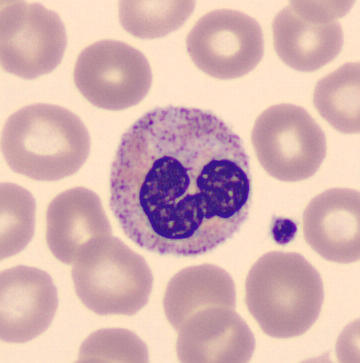
Q: What is this?
A: A band neutrophil.
Acquisition: Peripheral blood film.